Bone marrow smear: 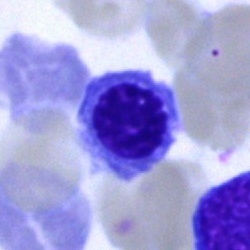

{"cell_type": "nucleated red blood cell", "lineage": "erythroid"}